Bone marrow smear:
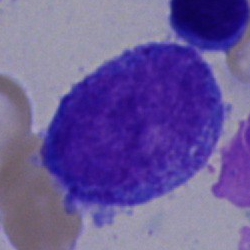
A blast.